Image size 250×250 · bone marrow smear · brightfield microscopy, 40× oil immersion — 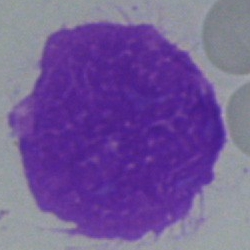 Cell — artefact.